Romanowsky stain. Peripheral blood smear — 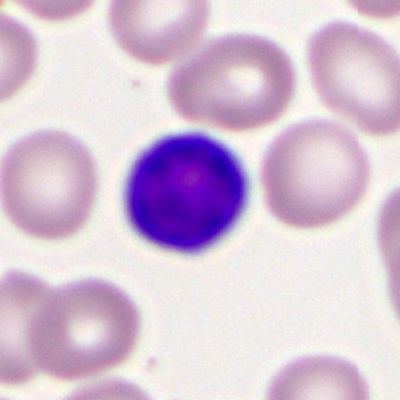

Q: What cell is this?
A: It is a typical lymphocyte.